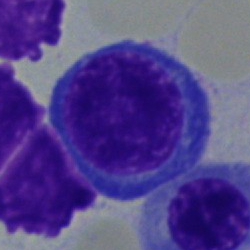

Morphology → erythroblast.